Bone marrow aspirate smear.
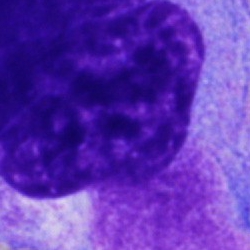Q: What is shown here?
A: It is an artefact.